Bone marrow aspirate smear; May-Grünwald-Giemsa/Pappenheim stain — 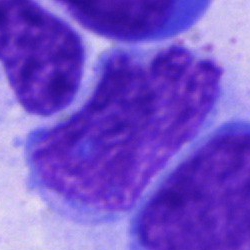Showing an unidentifiable cell.